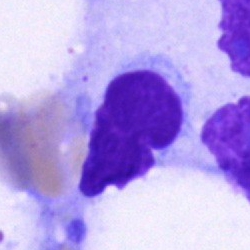An artefact on a bone marrow smear.